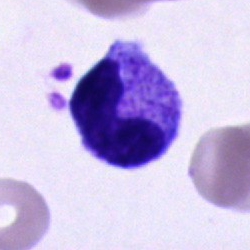Specimen: bone marrow smear.
Cell type: stab cell.
Lineage: myeloid.